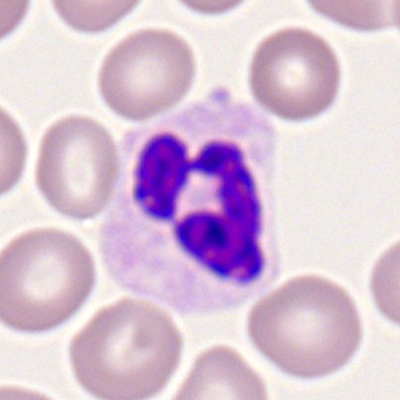 Cell type — polymorphonuclear neutrophil.